Cropped around one cell · bone marrow smear · 250×250 px
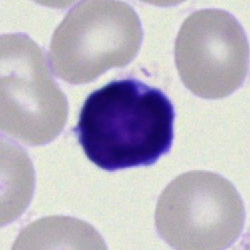This is a lymphocyte.